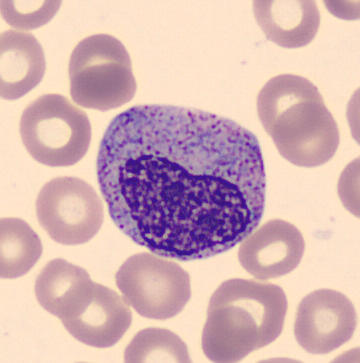Peripheral blood smear. Classification — metamyelocyte.